Bone marrow smear.
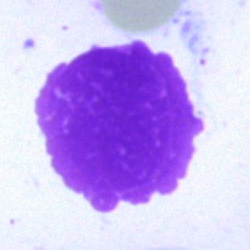 Morphology consistent with an artifact.